Bone marrow smear: 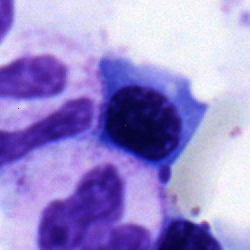Q: What cell is this?
A: A nucleated red blood cell.